Peripheral blood film · single-cell crop · image size 360×363.
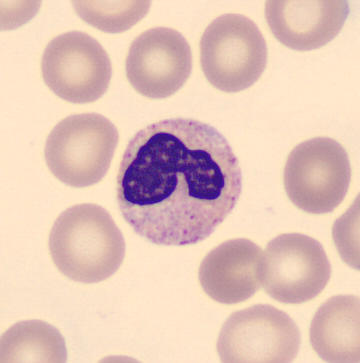 The cell shown is a band-form neutrophil.